Bone marrow aspirate smear: 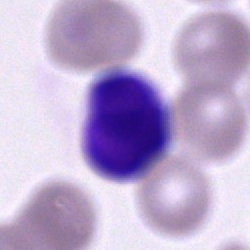Morphological class = unidentifiable cell.